Bone marrow aspirate smear
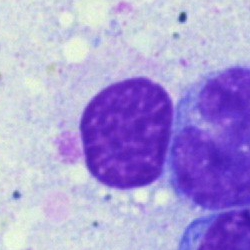
The cell shown is an artefact.